Bone marrow smear. 250 by 250 pixels. Cell of interest centered in the field: 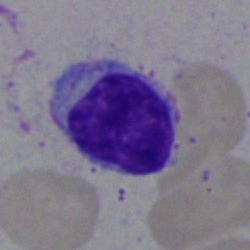
Cell = lymphocyte.